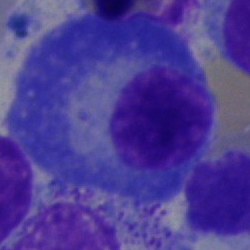

Morphology → plasma cell.